Peripheral blood film.
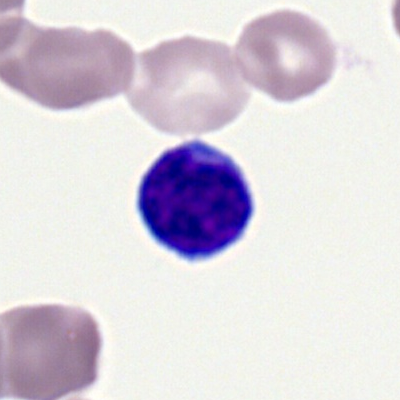 The classification is lymphocyte.